Bone marrow smear.
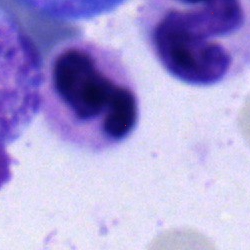Specimen: bone marrow smear.
Morphological class: segmented neutrophil.
Lineage: myeloid.